Bone marrow smear. Pappenheim-stained. 250×250 px — 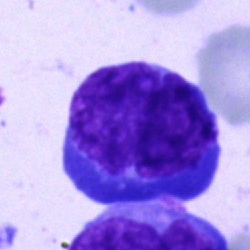 Cell — blast.